Bone marrow aspirate smear
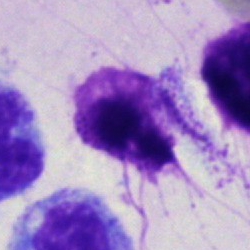Cell at the center identified as an artifact.